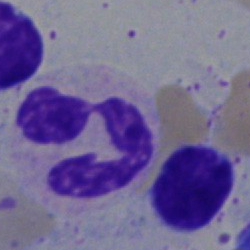

Impression — segmented neutrophil.